Bone marrow aspirate smear — 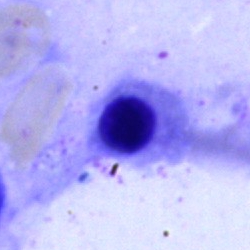

Classification — nucleated red blood cell.